Bone marrow aspirate smear · field centered on one cell.
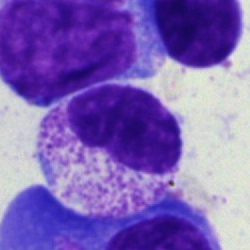

This is a metamyelocyte.